Peripheral blood smear — 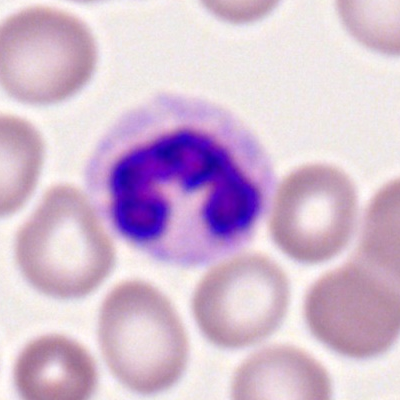
Morphology — segmented neutrophil.